Bone marrow aspirate smear; single-cell crop:
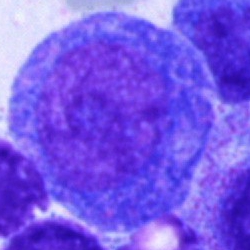Specimen: bone marrow smear.
Morphological class: promyelocyte.
Lineage: myeloid.